Bone marrow smear; brightfield microscopy, 40× oil immersion.
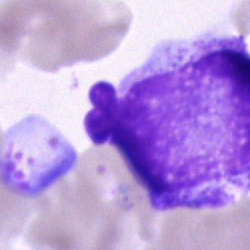Cell type = artefact.